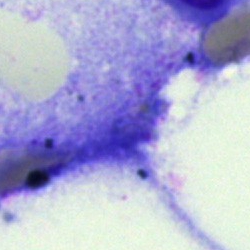

Impression — artifact.